May-Grünwald-Giemsa stain · bone marrow aspirate smear.
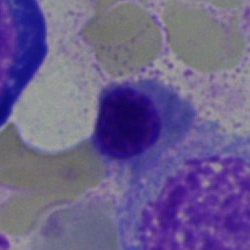An erythroblast.